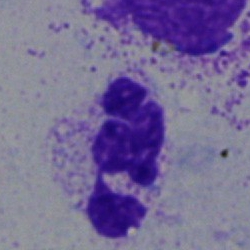
A polymorphonuclear neutrophil on a bone marrow smear.